Peripheral blood smear. 100× oil immersion. Cell of interest centered in the field: 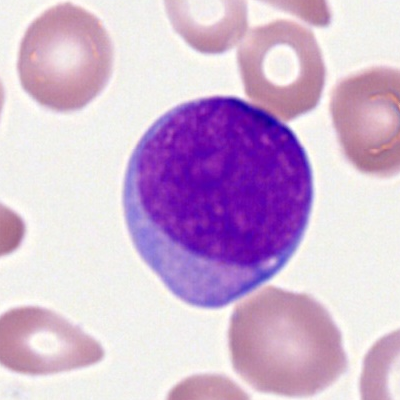 {"cell_type": "myeloid blast"}